Bone marrow smear · 40× oil immersion:
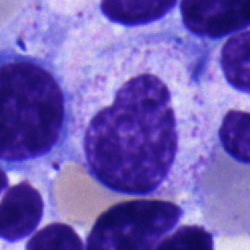
Morphological class = metamyelocyte.